Brightfield, 40× oil-immersion objective; bone marrow smear:
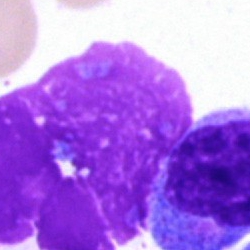

Showing an artifact.